Field centered on one cell. May-Grünwald-Giemsa stain. Bone marrow smear
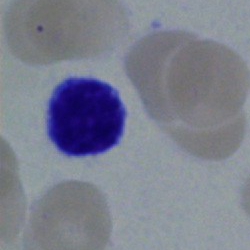 This is a lymphocyte.